Bone marrow aspirate smear:
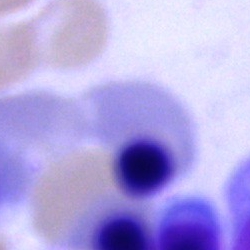
Impression → nucleated red cell.